Bone marrow aspirate smear:
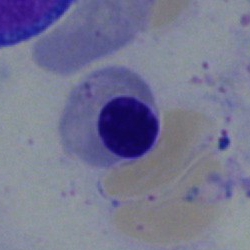This is a nucleated red cell.